250×250; 40× oil immersion; bone marrow smear.
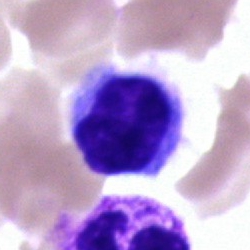Specimen: bone marrow smear.
Classification: lymphocyte.
Lineage: lymphoid.